Pappenheim-stained; bone marrow smear: 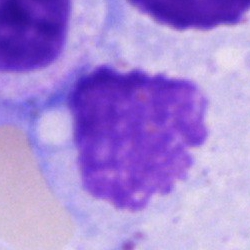

Morphology — artefact.